Peripheral blood film — 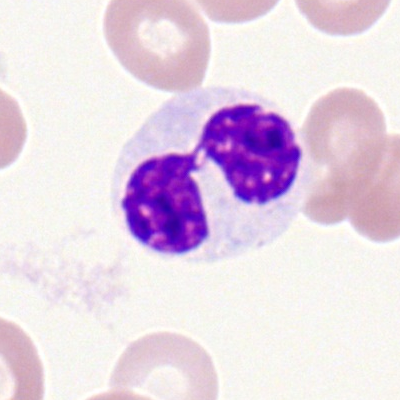Q: Identify the cell.
A: This is a segmented neutrophil.